Bone marrow aspirate smear — 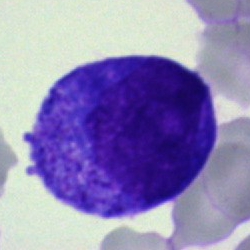Cell = promyelocyte.